Bone marrow smear · May-Grünwald-Giemsa stain.
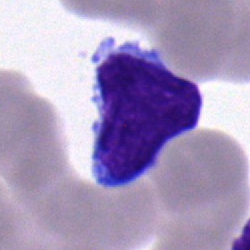

Morphological class: blast cell.